Cropped around one cell. Bone marrow smear — 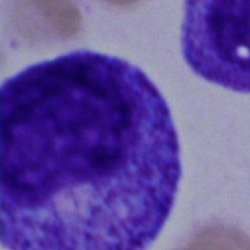 The cell shown is a promyelocyte.